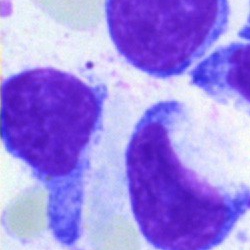

Specimen: bone marrow aspirate smear.
Morphological class: lymphocyte.
Lineage: lymphoid.